Peripheral blood smear.
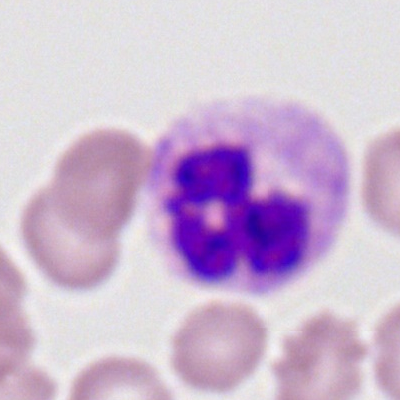
Specimen: peripheral blood smear.
Cell: neutrophil (segmented).